Bone marrow aspirate smear. Single-cell crop: 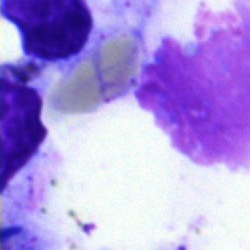Impression → artifact.